Peripheral blood smear.
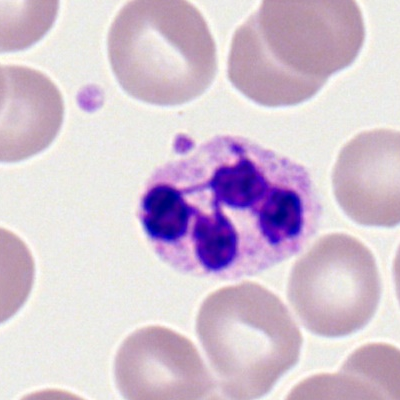

Q: What is the morphological classification of this cell?
A: A segmented neutrophil.